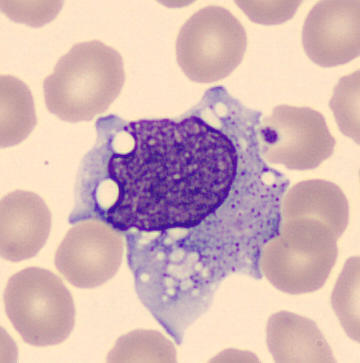 Acquisition: Imaged on a CellaVision DM96 analyser · peripheral blood smear.

Q: What cell is this?
A: It is a monocyte.